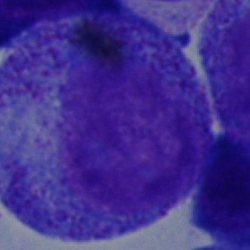The morphological class is progranulocyte.